Bone marrow aspirate smear. Brightfield, 40× oil-immersion objective. MGG-stained.
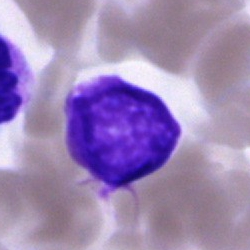
Classification: unidentifiable cell.